CellaVision DM96 digital cell image · peripheral blood film.
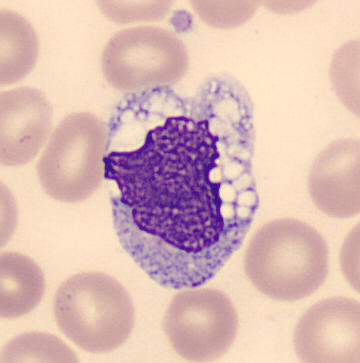 {"cell_type": "monocyte", "lineage": "myeloid"}